Bone marrow aspirate smear
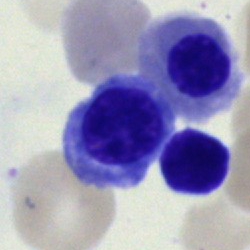The morphological class is nucleated red blood cell.